Bone marrow aspirate smear. MGG-stained: 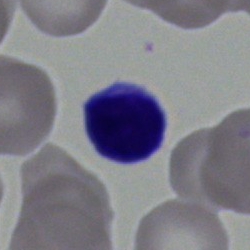

Showing a lymphocyte.